Single-cell crop; bone marrow aspirate smear:
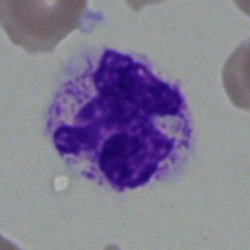
Showing a neutrophil (segmented).